Cropped around one cell; bone marrow aspirate smear
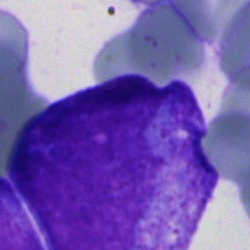This is a blast.